Bone marrow smear.
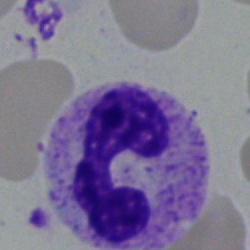 Morphology → polymorphonuclear neutrophil.